Bone marrow aspirate smear.
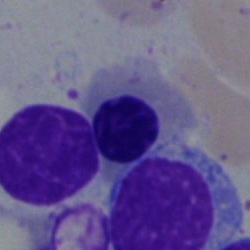

Classification — normoblast.